Peripheral blood film. 400×400 px.
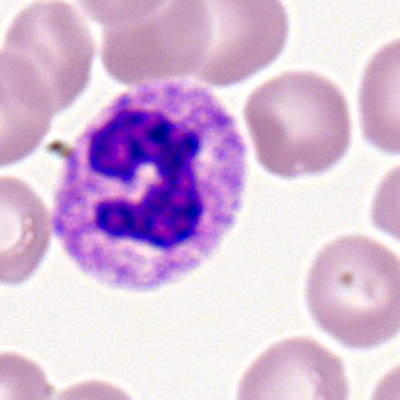A polymorphonuclear neutrophil.